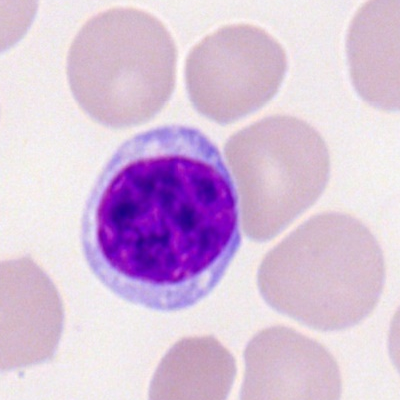Single-cell crop from a peripheral blood smear: lymphocyte.